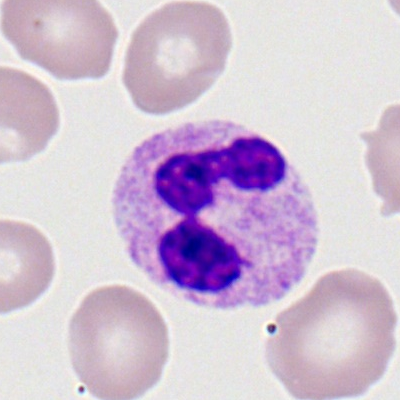Specimen: peripheral blood smear.
Classification: polymorphonuclear neutrophil.
Lineage: myeloid.